Cell of interest centered in the field; peripheral blood film; 400×400 px:
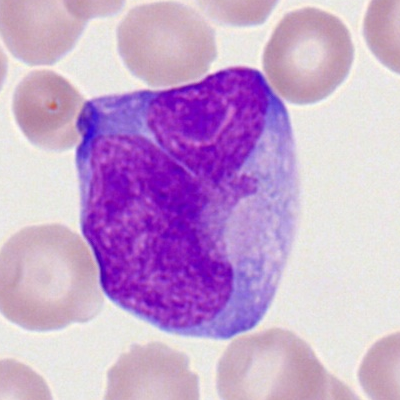 Cell = myeloblast.